Bone marrow smear: 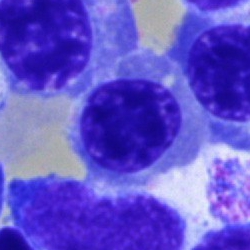

Impression — nucleated red cell.